40× oil immersion · bone marrow aspirate smear:
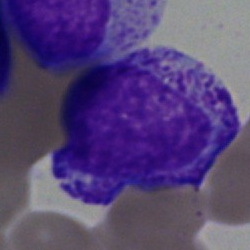
Impression → myelocyte.